Peripheral blood smear. Field centered on one cell
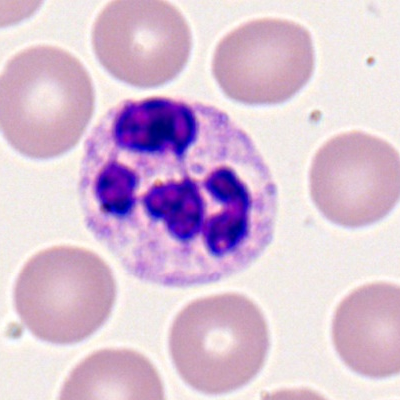{"cell_type": "segmented neutrophil"}